Bone marrow aspirate smear.
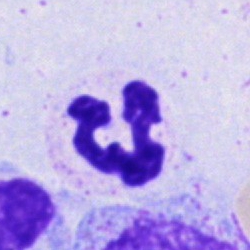
Q: Identify the cell.
A: It is a segmented neutrophil.